Bone marrow aspirate smear.
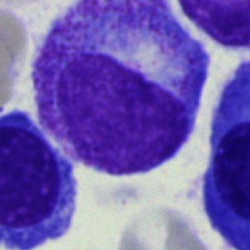Q: Identify the cell.
A: A myelocyte.